Bone marrow smear
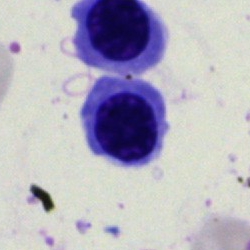

Nucleated red cell.